Bone marrow aspirate smear
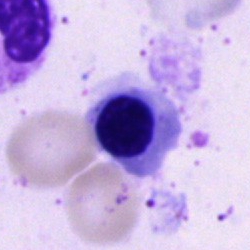 Specimen: bone marrow smear.
Classification: nucleated red cell.